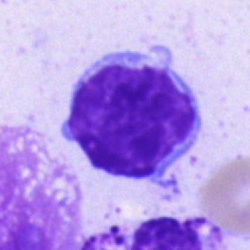Bone marrow smear showing a lymphocyte.